MGG-stained · bone marrow smear.
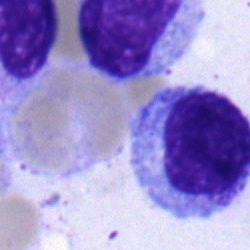

Morphological class — monocyte.